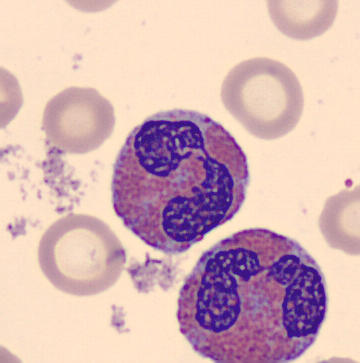
Morphology → eosinophil.